Bone marrow smear — 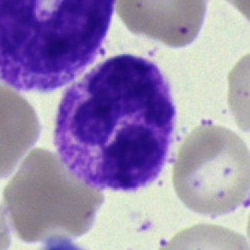

Morphology — polymorphonuclear neutrophil.